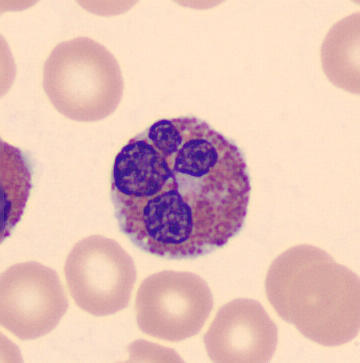

Preparation: Single-cell crop; peripheral blood smear.
Morphology consistent with an eosinophil.